Bone marrow aspirate smear; May-Grünwald-Giemsa/Pappenheim stain — 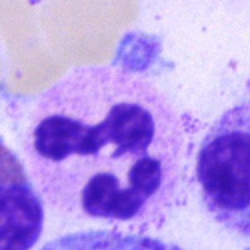

Morphology consistent with a segmented neutrophil.